40× objective, oil immersion. Bone marrow smear. 250×250 px
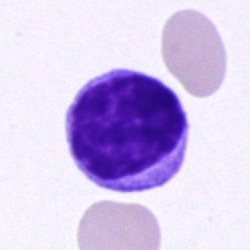The cell type is lymphocyte.